Bone marrow smear; brightfield microscopy, 40× oil immersion; 250 by 250 pixels
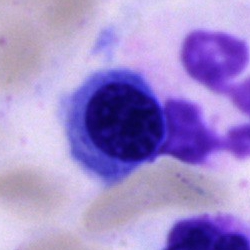 Q: Which cell type is shown here?
A: This is a nucleated red blood cell.